Bone marrow aspirate smear; 250×250:
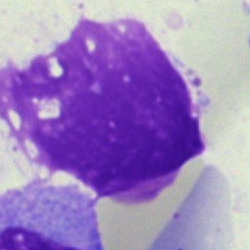 An artifact.